Bone marrow smear.
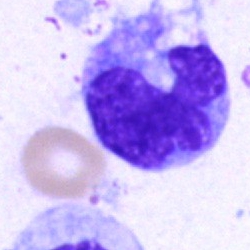
Q: What is shown here?
A: It is a monocyte.